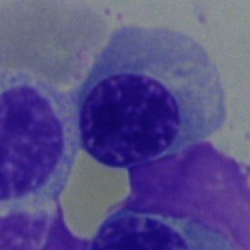A nucleated red blood cell.